Bone marrow aspirate smear. Cell of interest centered in the field.
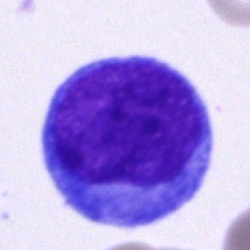Morphological class: blast.